Bone marrow smear. 250 by 250 pixels:
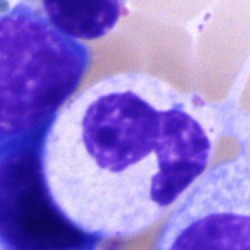
Q: What is shown here?
A: It is a neutrophil (segmented).